Cell of interest centered in the field; peripheral blood film:
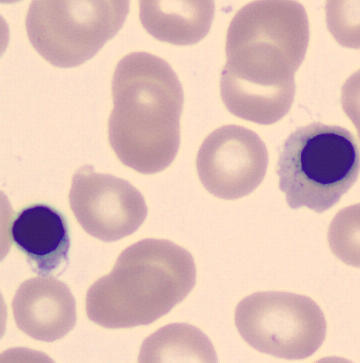
The cell shown is a normoblast.